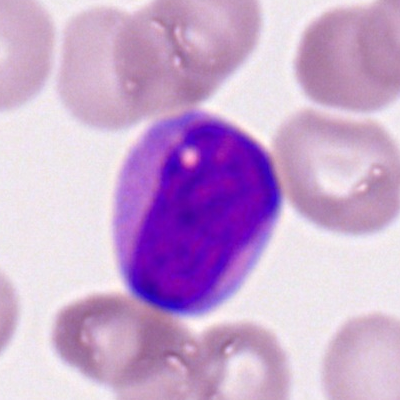Cell type — myeloid blast.